Bone marrow aspirate smear — 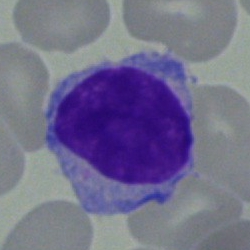 A lymphocyte.